Bone marrow smear · cell of interest centered in the field · MGG-stained: 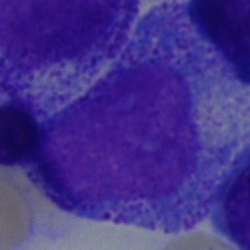Morphological class — progranulocyte.